Bone marrow aspirate smear
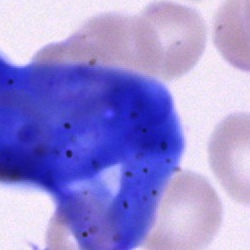
Artifact.